Bone marrow aspirate smear.
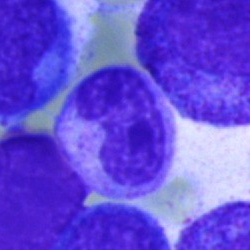
Cell type — stab cell.